Peripheral blood film:
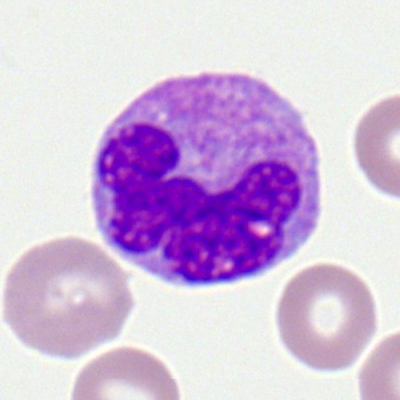This is a monocyte.